Peripheral blood film. 100× oil immersion, 14.14 px/µm.
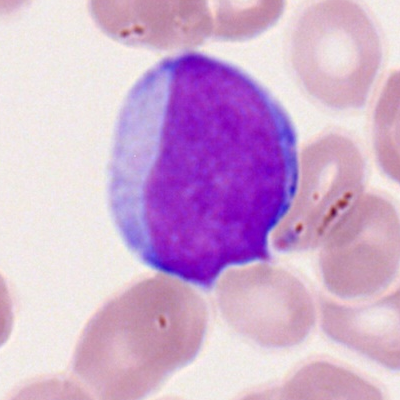Morphology — myeloblast.